Bone marrow smear
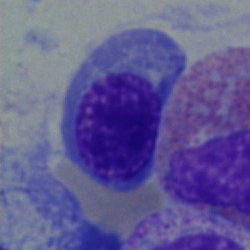

Showing a nucleated red blood cell.